Bone marrow aspirate smear; brightfield microscopy, 40× oil immersion; cropped around one cell
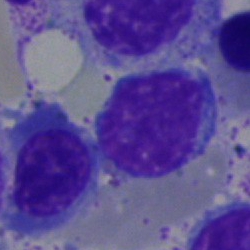Impression — lymphocyte.